Bone marrow smear — 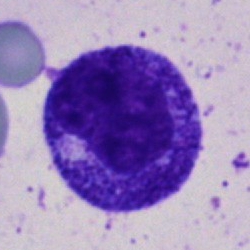

Showing a myelocyte.